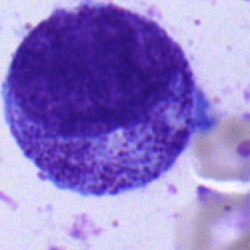
Classification: myelocyte.